Cell of interest centered in the field · MGG-stained · bone marrow smear:
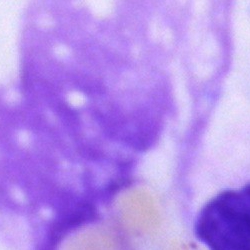

Q: What is shown here?
A: An artifact.